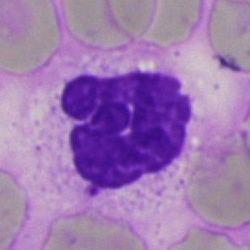 The cell type is artifact.